40× objective, oil immersion. MGG-stained. Bone marrow aspirate smear
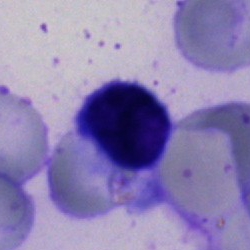

Showing an artefact.